Bone marrow smear
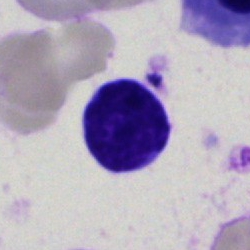
Showing a lymphocyte.